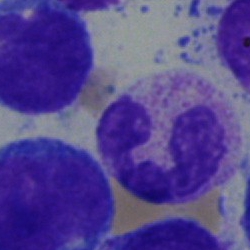

A segmented neutrophil.